May-Grünwald-Giemsa stain; bone marrow aspirate smear:
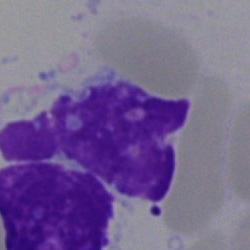
Cell — artefact.